250 by 250 pixels. Bone marrow smear:
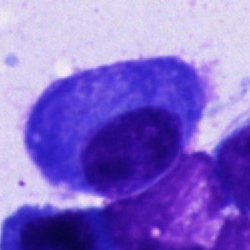Cell — plasmacyte.